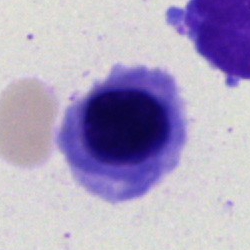 Specimen: bone marrow smear.
Cell: normoblast.
Lineage: erythroid.